250×250. Bone marrow aspirate smear.
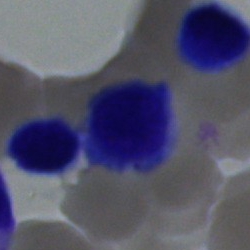
Impression — lymphocyte.